250×250. May-Grünwald-Giemsa/Pappenheim stain. Bone marrow aspirate smear.
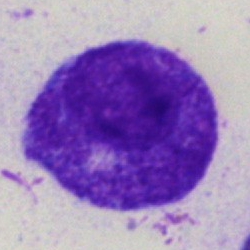 Specimen: bone marrow aspirate smear.
Classification: promyelocyte.